May-Grünwald-Giemsa/Pappenheim stain; brightfield microscopy, 40× oil immersion; bone marrow aspirate smear:
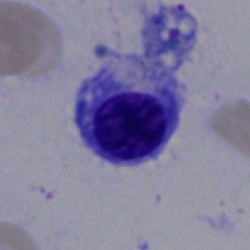 Q: Identify the cell.
A: It is a normoblast.